Peripheral blood smear · cropped around one cell — 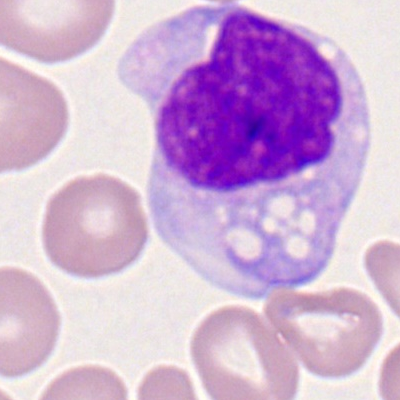The classification is monocyte.